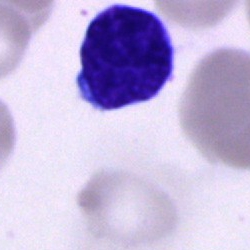 The classification is lymphocyte.